250 by 250 pixels; bone marrow aspirate smear; field centered on one cell: 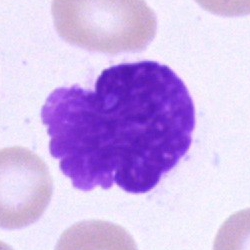

Specimen: bone marrow aspirate smear.
Cell type: artefact.